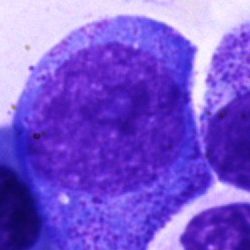

Cell type: promyelocyte.